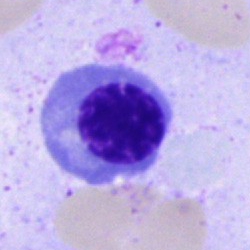

The cell type is nucleated red blood cell.